250 by 250 pixels. Bone marrow aspirate smear: 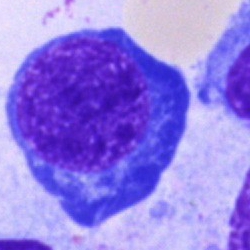
{"cell_type": "nucleated red blood cell", "lineage": "erythroid"}